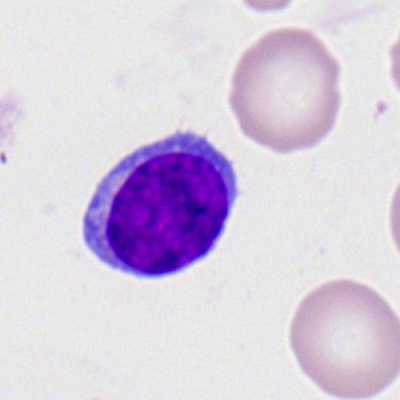
Impression — lymphocyte.